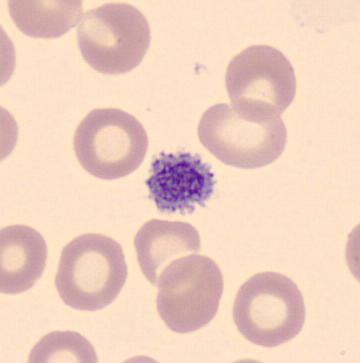

Image: Peripheral blood film.

Morphology — thrombocyte.